Cropped around one cell. 250×250. Bone marrow aspirate smear: 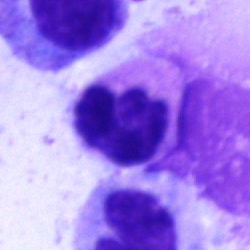

Specimen: bone marrow aspirate smear.
Cell: polymorphonuclear neutrophil.
Lineage: myeloid.